Pappenheim-stained; 40× objective, oil immersion; bone marrow smear — 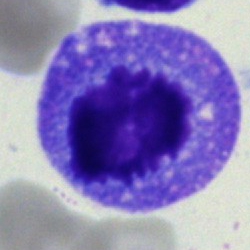
Showing an artifact.